Bone marrow aspirate smear — 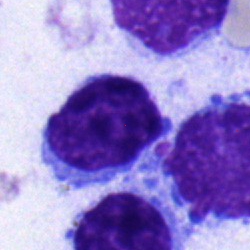

A lymphocyte.